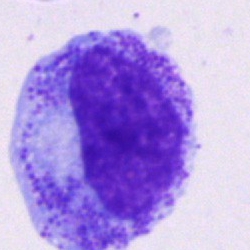 {"cell_type": "promyelocyte", "lineage": "myeloid"}